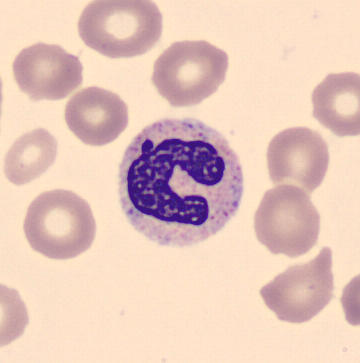
CellaVision DM96 digital cell image. Peripheral blood smear.
Stab cell.